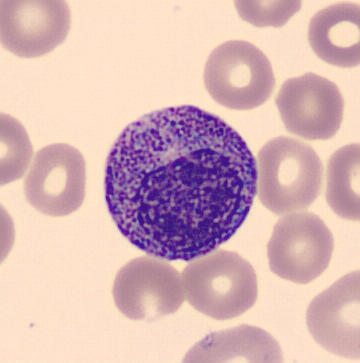

Image: Cell of interest centered in the field · peripheral blood film.
Cell type: progranulocyte.